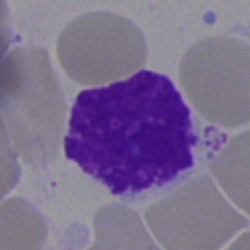
Cell: artefact.